Bone marrow smear:
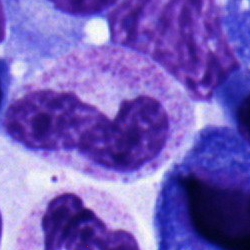

Showing a band neutrophil.